Peripheral blood smear. Romanowsky-stained — 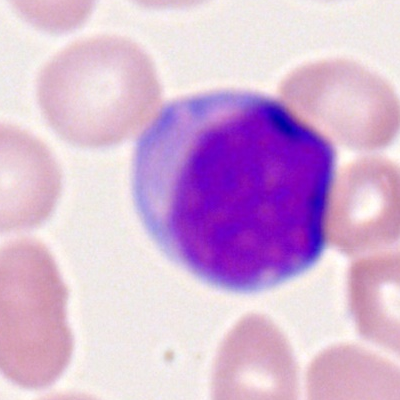 Cell: myeloid blast.